Peripheral blood film:
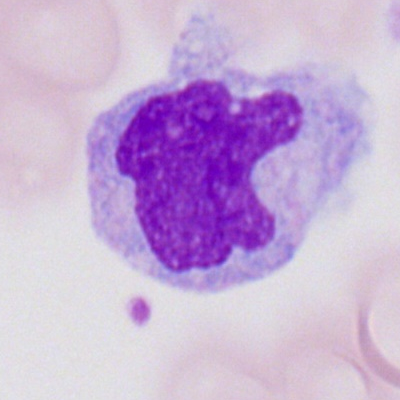

Q: Which cell type is shown here?
A: This is a monocyte.